Cell of interest centered in the field. Bone marrow smear:
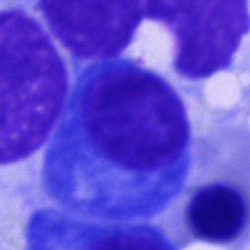 Classification: plasma cell.